Bone marrow smear · image size 250×250.
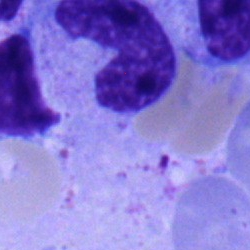 Morphological class: stab cell.